Bone marrow aspirate smear: 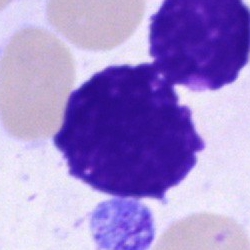 The cell shown is a lymphocyte.